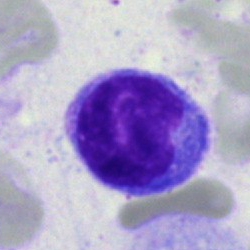Single-cell crop from a bone marrow smear: lymphocyte.